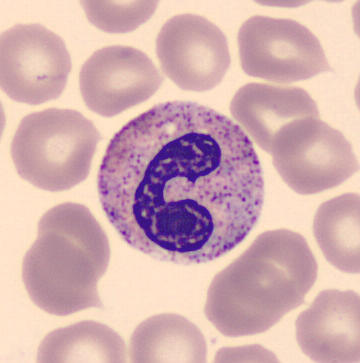
Morphology → neutrophil (band).